Bone marrow smear. 250 by 250 pixels.
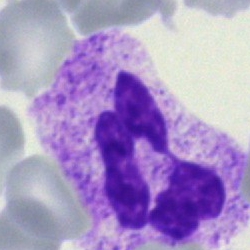Morphological class — polymorphonuclear neutrophil.